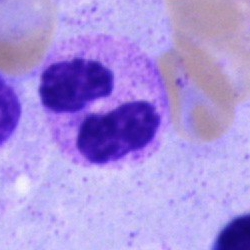 Bone marrow smear showing a segmented neutrophil.